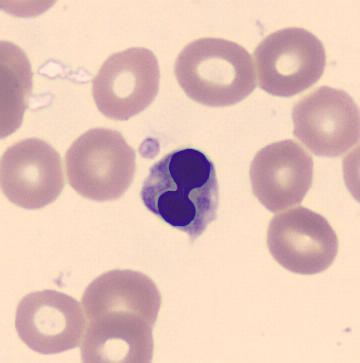Specimen: peripheral blood film.
Cell type: normoblast.
Lineage: erythroid.